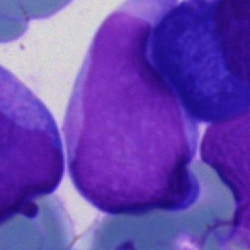

Morphology — blast.